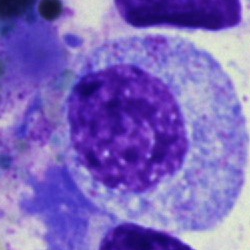

Single-cell crop from a bone marrow smear: progranulocyte.